Field centered on one cell; bone marrow aspirate smear
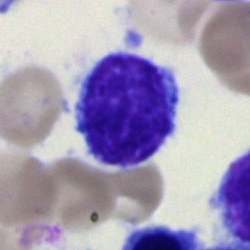 Showing a lymphocyte.